Bone marrow aspirate smear. May-Grünwald-Giemsa stain: 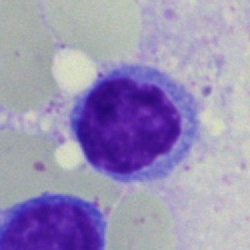
Showing a lymphocyte.